Bone marrow smear.
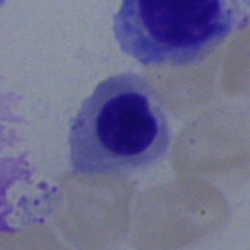 Specimen: bone marrow smear.
Classification: nucleated red blood cell.
Lineage: erythroid.